Single-cell crop · bone marrow aspirate smear.
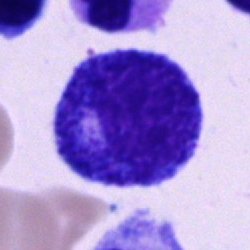

Showing a promyelocyte.